Single-cell crop · bone marrow smear
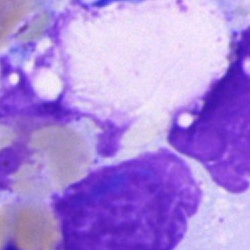

Specimen: bone marrow aspirate smear.
Classification: artifact.